Bone marrow smear
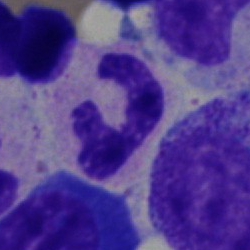 Q: What type of cell is this?
A: A polymorphonuclear neutrophil.